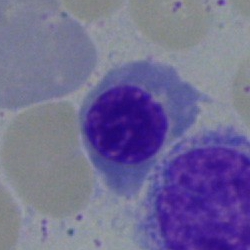

Showing an erythroblast.